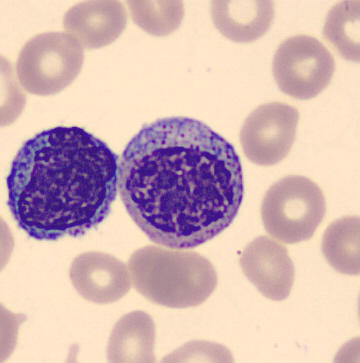
Morphology consistent with a myelocyte.